Single-cell crop. Bone marrow aspirate smear.
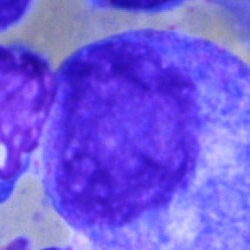

Q: Identify the cell.
A: This is a progranulocyte.